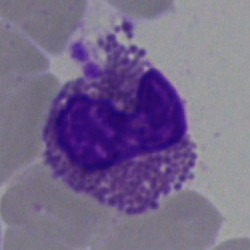The morphological class is eosinophil.